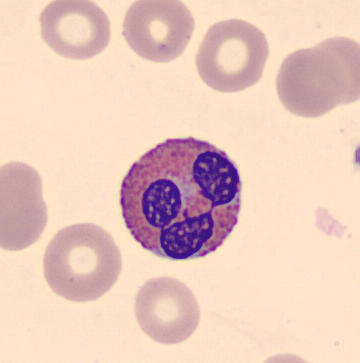

Morphology consistent with an eosinophil.